250 by 250 pixels; bone marrow aspirate smear:
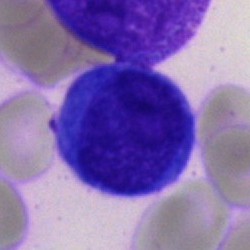

Classification: blast cell.